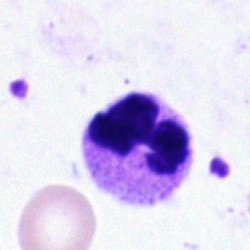

Q: Which cell type is shown here?
A: This is a segmented neutrophil.